Brightfield, 40× oil-immersion objective; bone marrow aspirate smear; MGG-stained.
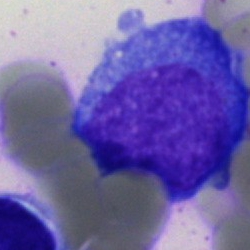
This is a progranulocyte.